Bone marrow aspirate smear: 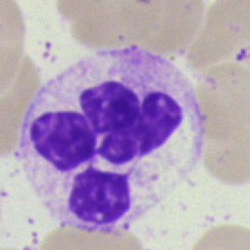

Q: What cell is this?
A: Polymorphonuclear neutrophil.